Bone marrow smear. 40× oil immersion. MGG-stained:
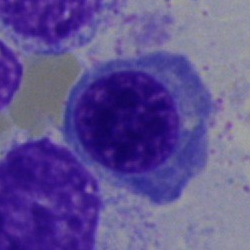 This is a normoblast.